Bone marrow smear: 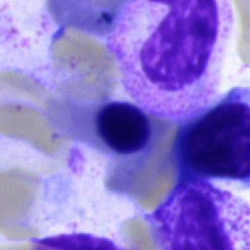

This is a nucleated red cell.